Bone marrow aspirate smear: 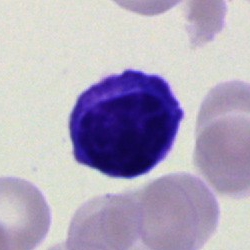

Q: What type of cell is this?
A: A lymphocyte.